400 by 400 pixels · cell of interest centered in the field · peripheral blood film: 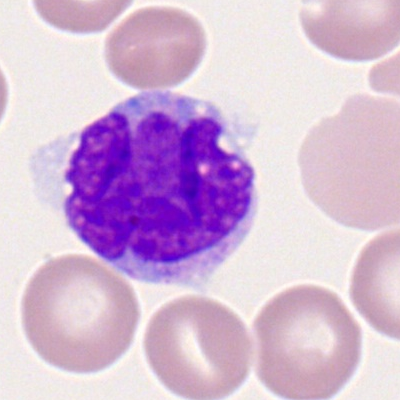Cell = monocyte.